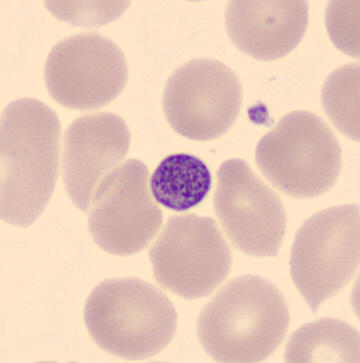From a peripheral blood smear: a thrombocyte.